Bone marrow aspirate smear:
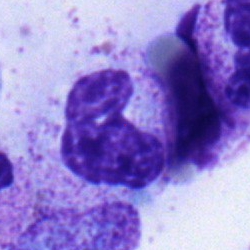 Impression → stab cell.